Cell of interest centered in the field. Bone marrow aspirate smear: 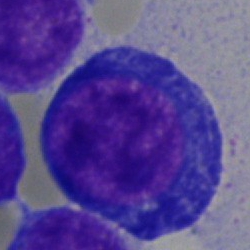Classification = normoblast.